Bone marrow smear — 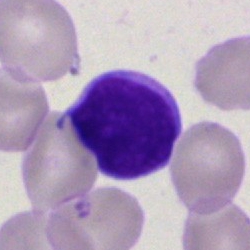

Q: What cell is this?
A: Lymphocyte.